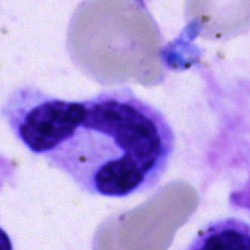 Polymorphonuclear neutrophil.